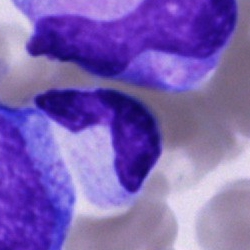

Morphology → unidentifiable cell.